Pappenheim-stained; bone marrow aspirate smear — 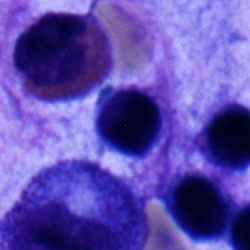
Specimen: bone marrow smear.
Classification: lymphocyte.